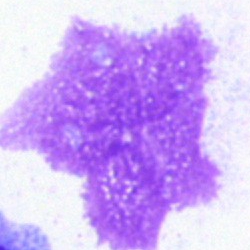The classification is artifact.